Bone marrow aspirate smear:
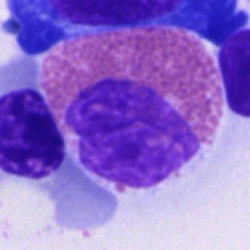Cell at the center identified as an eosinophilic granulocyte.